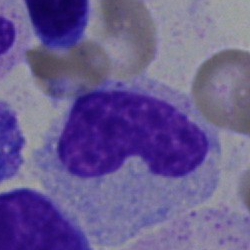

Showing a band neutrophil.